Bone marrow smear
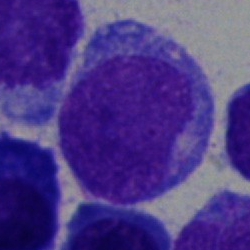 Blast.